Bone marrow aspirate smear:
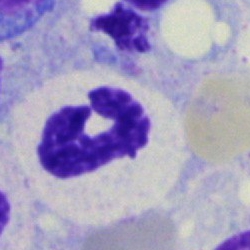

Specimen: bone marrow smear.
Classification: segmented neutrophil.